250×250 · bone marrow aspirate smear
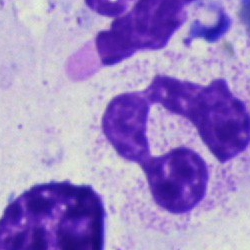

A polymorphonuclear neutrophil.